Cell of interest centered in the field. Pappenheim-stained. Bone marrow smear
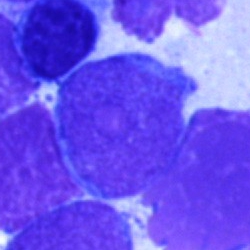 Morphology consistent with a blast.